40× oil immersion; bone marrow smear.
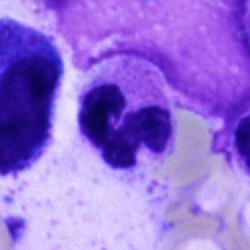
Specimen: bone marrow aspirate smear.
Classification: polymorphonuclear neutrophil.